Bone marrow aspirate smear:
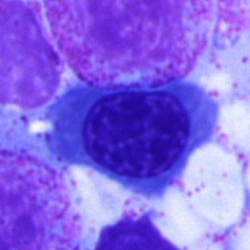 Morphology — erythroblast.